Bone marrow aspirate smear — 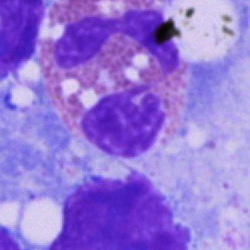Impression — eosinophil.